Bone marrow smear. Single-cell crop. Brightfield, 40× oil-immersion objective — 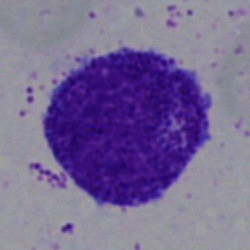Q: Which cell type is shown here?
A: This is a promyelocyte.